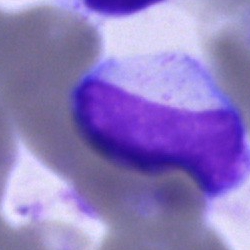
Single-cell crop from a bone marrow smear: unidentifiable cell.